Bone marrow smear — 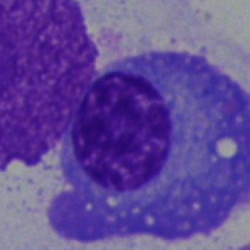
Morphology consistent with a plasma cell.